Peripheral blood smear · 400×400 px.
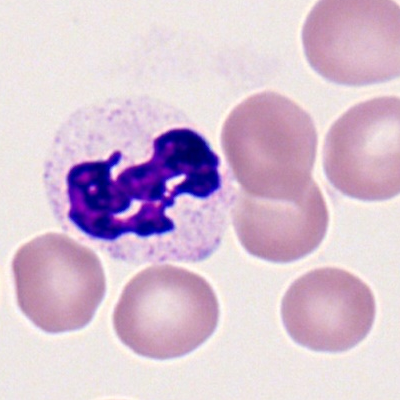 Polymorphonuclear neutrophil.